Bone marrow aspirate smear. 250×250. Brightfield microscopy, 40× oil immersion.
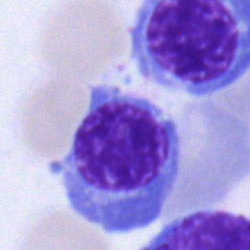Q: What type of cell is this?
A: It is a normoblast.